Bone marrow smear; brightfield, 40× oil-immersion objective
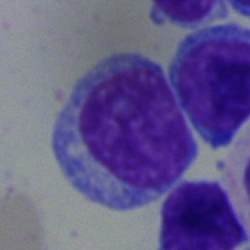Q: What is shown here?
A: This is a lymphocyte.